Bone marrow smear:
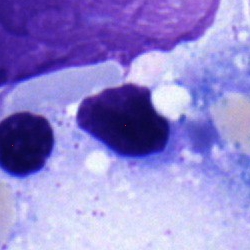

Normoblast.